Bone marrow smear. Image size 250×250. MGG-stained
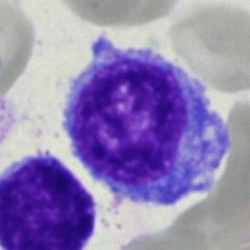
Q: Identify the cell.
A: It is a blast.